Bone marrow smear — 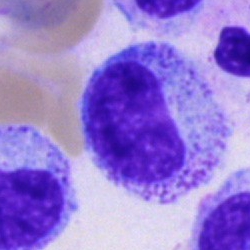Impression → myelocyte.